May-Grünwald-Giemsa/Pappenheim stain. Bone marrow aspirate smear. Single-cell crop — 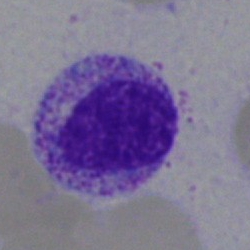 Morphology consistent with a myelocyte.